Bone marrow aspirate smear · MGG-stained — 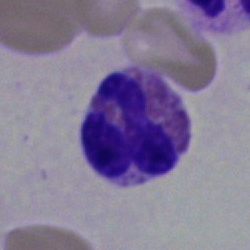
Cell type = eosinophil.